Peripheral blood film · Romanowsky-stained.
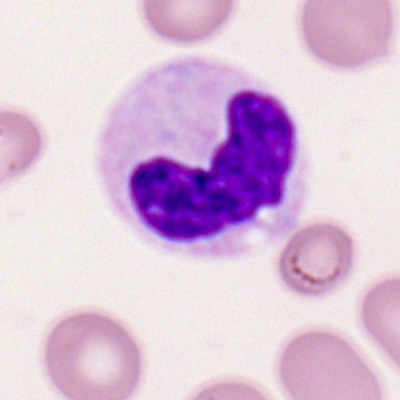
The cell is neutrophil (band).